Peripheral blood smear.
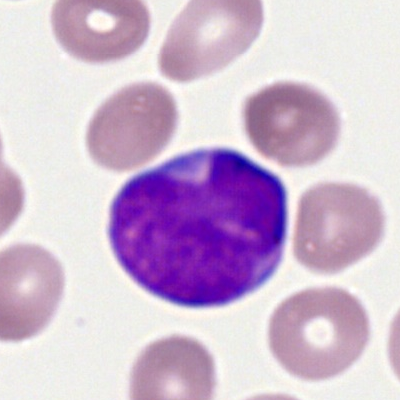{"cell_type": "myeloblast", "lineage": "myeloid"}